Bone marrow aspirate smear · cropped around one cell.
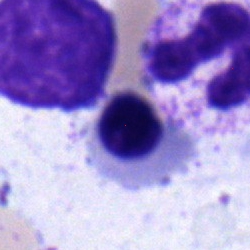
Classification — erythroblast.